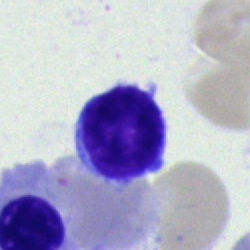This is a lymphocyte.